Bone marrow aspirate smear
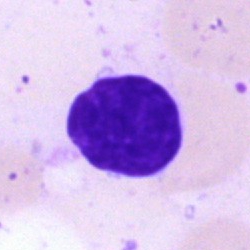{"cell_type": "artifact"}